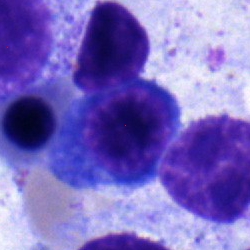 This is a normoblast.